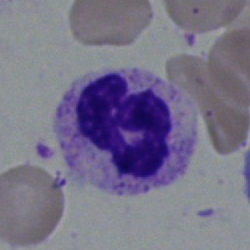

Segmented neutrophil.